Bone marrow aspirate smear: 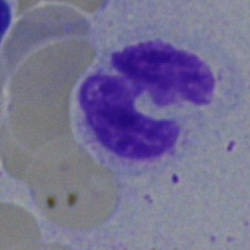The cell type is neutrophil (segmented).